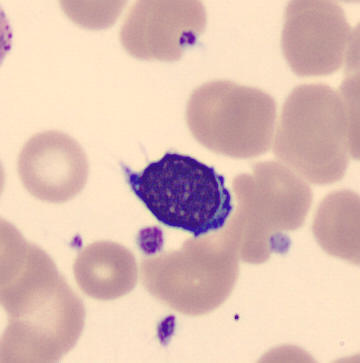 The cell shown is a lymphocyte.
Image: Peripheral blood smear.